Bone marrow aspirate smear:
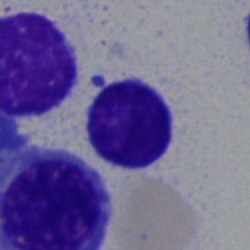 The cell shown is a lymphocyte.